Bone marrow smear · field centered on one cell
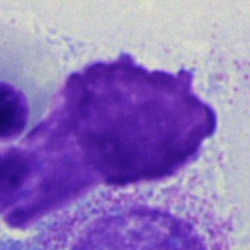
Q: What is shown here?
A: This is an artefact.